Peripheral blood smear; image size 400×400:
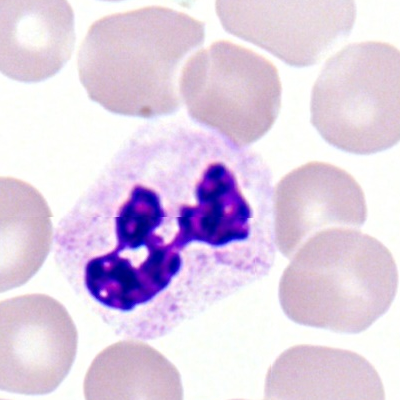 Classification — polymorphonuclear neutrophil.